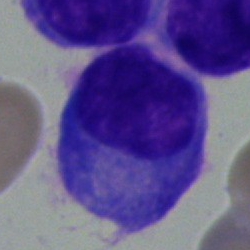 Cell = plasmacyte.